Bone marrow aspirate smear. May-Grünwald-Giemsa/Pappenheim stain:
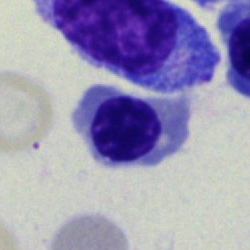Morphology — normoblast.